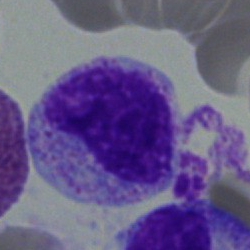Specimen: bone marrow smear.
Cell: myelocyte.